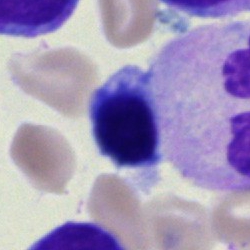 The morphological class is normoblast.